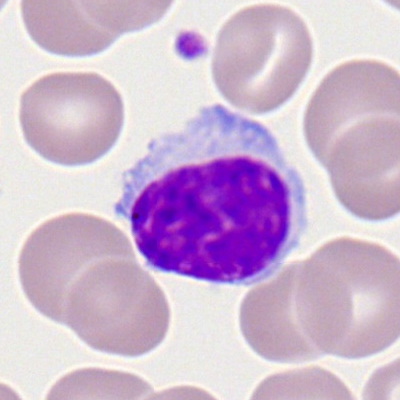
A lymphocyte on a peripheral blood smear.